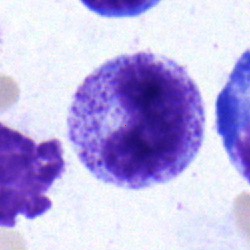 Q: Identify the cell.
A: It is a metamyelocyte.